Brightfield microscopy, 40× oil immersion; bone marrow smear — 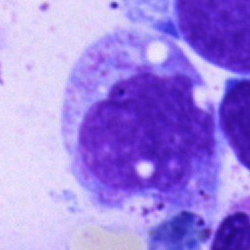Q: Which cell type is shown here?
A: A progranulocyte.